Bone marrow smear. Pappenheim-stained: 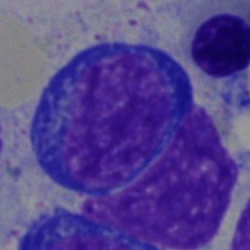
Cell — erythroblast.